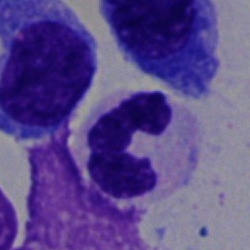

The cell shown is a segmented neutrophil.